Bone marrow smear: 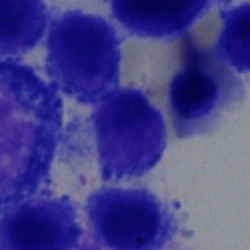
Q: What is the morphological classification of this cell?
A: Lymphocyte.